Bone marrow smear.
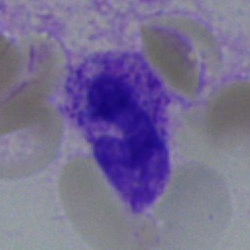Cell type = stab cell.